Bone marrow smear — 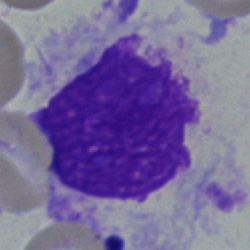 Cell type — artifact.